Bone marrow aspirate smear: 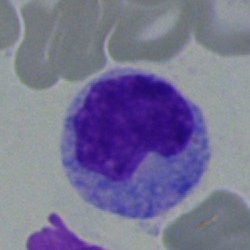 Cell: metamyelocyte.